Bone marrow aspirate smear
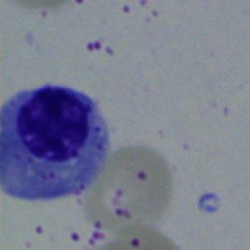
A normoblast.